Bone marrow aspirate smear; 40× objective, oil immersion: 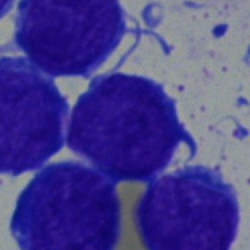

The cell is blast cell.